Bone marrow aspirate smear.
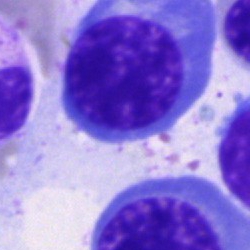
The cell is nucleated red blood cell.